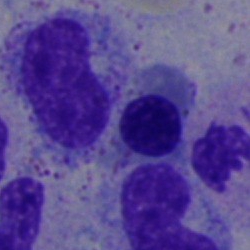Q: What is the morphological classification of this cell?
A: This is an erythroblast.